Bone marrow aspirate smear · 250 by 250 pixels.
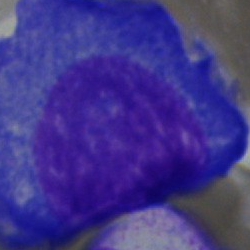Specimen: bone marrow aspirate smear.
Cell type: plasma cell.